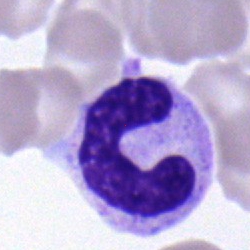

{"cell_type": "band neutrophil"}